Cropped around one cell · bone marrow aspirate smear:
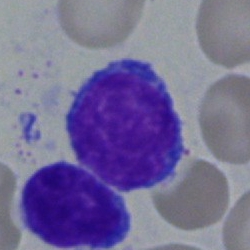Lymphocyte.